Peripheral blood film
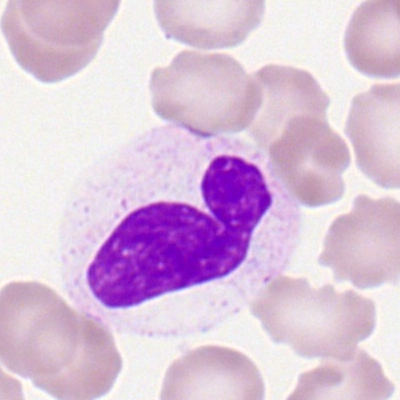

This is a polymorphonuclear neutrophil.